Bone marrow smear
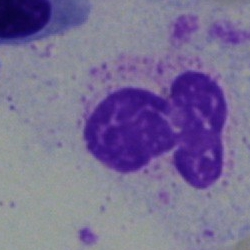 Q: What is the morphological classification of this cell?
A: A neutrophil (segmented).